Brightfield, 40× oil-immersion objective. May-Grünwald-Giemsa/Pappenheim stain. Bone marrow aspirate smear
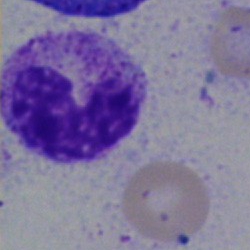 A neutrophil (band).